Brightfield microscopy, 40× oil immersion · bone marrow aspirate smear — 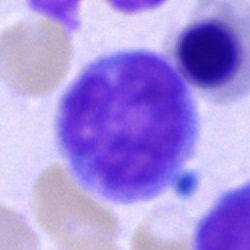 Impression → monocyte.